Bone marrow smear: 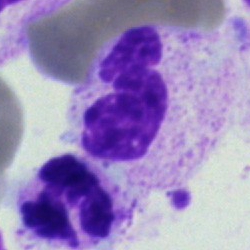
Cell — segmented neutrophil.